MGG-stained · image size 250×250 · bone marrow aspirate smear.
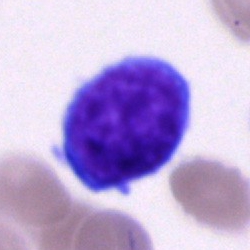
Cell at the center identified as a blast.